Single-cell crop · brightfield microscopy, 40× oil immersion · bone marrow smear
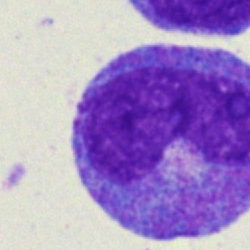 Classification = promyelocyte.